Bone marrow smear:
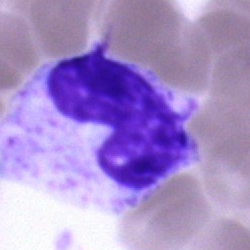The cell is band neutrophil.